Bone marrow smear.
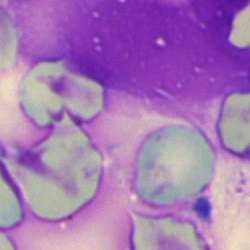 {"cell_type": "artefact"}